Bone marrow smear: 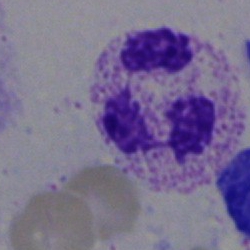{"cell_type": "segmented neutrophil"}